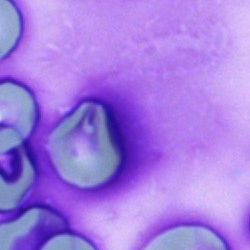 Morphology consistent with an artifact.